Image size 250×250; bone marrow smear: 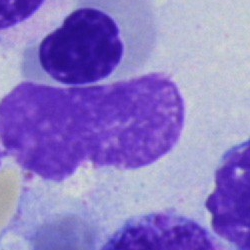Morphology — artefact.